Bone marrow smear.
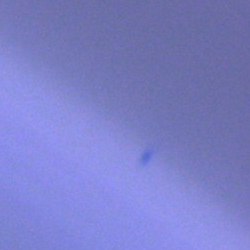 An artifact.